Peripheral blood film. Romanowsky-type stain: 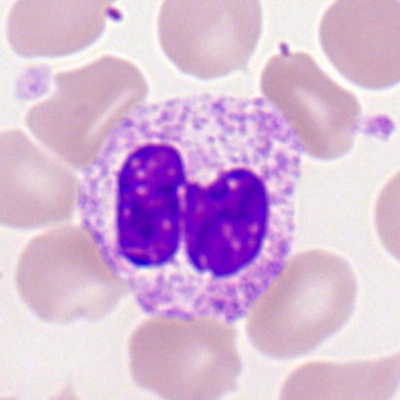
This is a segmented neutrophil.